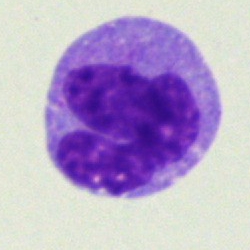

Morphology consistent with a monocyte.